250×250 px; bone marrow aspirate smear:
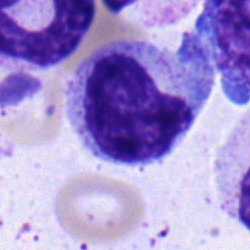Specimen: bone marrow aspirate smear.
Cell: myelocyte.
Lineage: myeloid.